Pappenheim-stained; bone marrow smear; single-cell crop
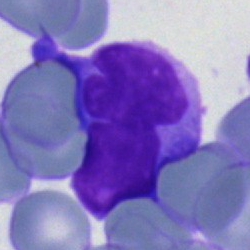 Impression — blast.